Single-cell crop; bone marrow smear; Pappenheim-stained — 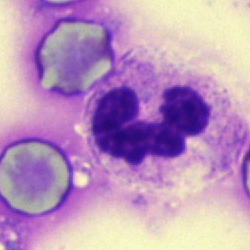

Specimen: bone marrow smear.
Cell type: neutrophil (segmented).